Bone marrow smear.
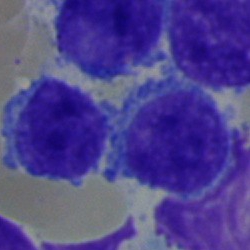 {"cell_type": "lymphocyte", "lineage": "lymphoid"}